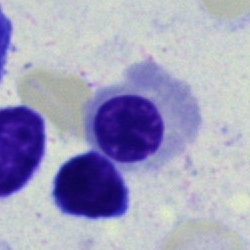 Single-cell crop from a bone marrow smear: nucleated red cell.